Bone marrow smear.
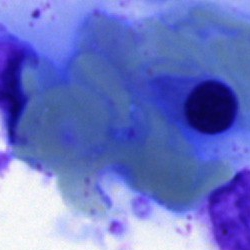

The cell type is nucleated red blood cell.